Peripheral blood film
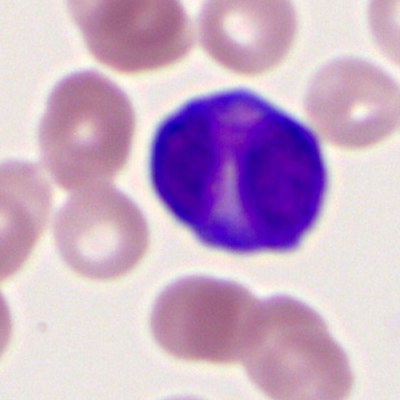 Q: What is shown here?
A: This is a bilobed-nucleus promyelocyte.